Bone marrow smear.
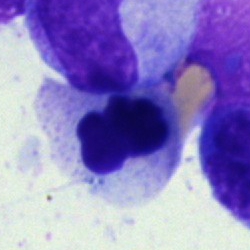The cell shown is an erythroblast.